MGG-stained; bone marrow aspirate smear.
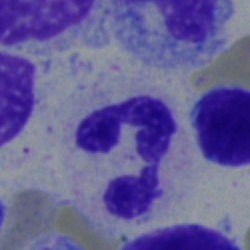

Q: What is the morphological classification of this cell?
A: This is a polymorphonuclear neutrophil.